Bone marrow smear: 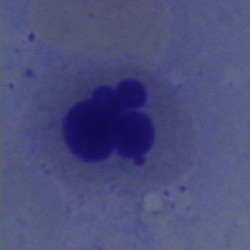

Erythroblast.